Bone marrow smear · May-Grünwald-Giemsa stain:
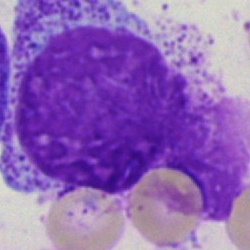

The cell shown is an artefact.